Bone marrow aspirate smear. Image size 250×250:
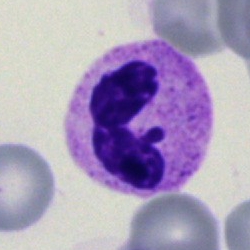Q: What is shown here?
A: This is a neutrophil (segmented).